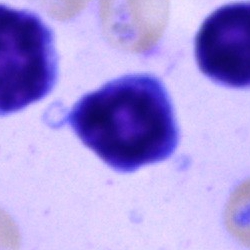 A lymphocyte.